Bone marrow aspirate smear:
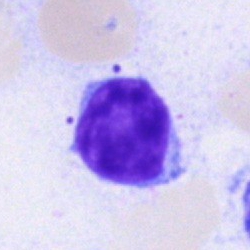
Showing a lymphocyte.